Bone marrow smear; single-cell crop; 250×250.
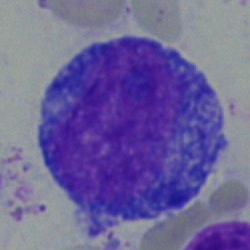

The cell shown is a blast.